Bone marrow aspirate smear. Cell of interest centered in the field.
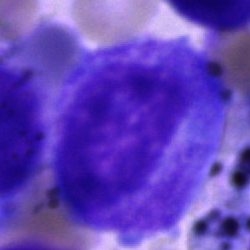Morphology consistent with a progranulocyte.